Bone marrow smear · May-Grünwald-Giemsa/Pappenheim stain: 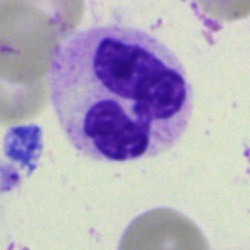 The cell type is polymorphonuclear neutrophil.